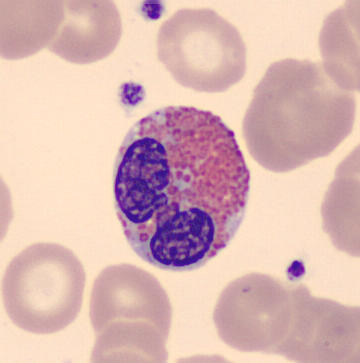
Classification — eosinophil.
Image: Peripheral blood film. Image size 360×363.